250 by 250 pixels. Bone marrow aspirate smear. May-Grünwald-Giemsa/Pappenheim stain: 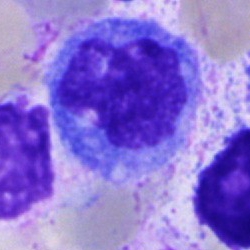Specimen: bone marrow smear.
Morphological class: monocyte.
Lineage: myeloid.